40× oil immersion. Bone marrow smear. May-Grünwald-Giemsa/Pappenheim stain
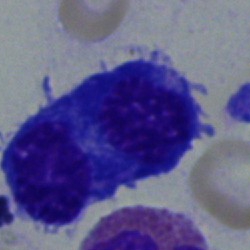Plasma cell.